Brightfield microscopy, 40× oil immersion · bone marrow aspirate smear · 250×250: 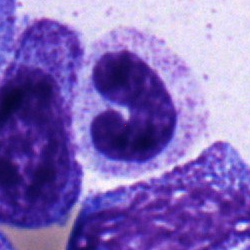 Band neutrophil.